Bone marrow aspirate smear
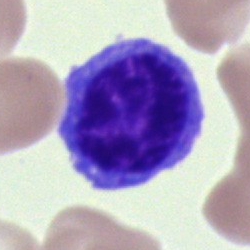 Morphological class: plasmacyte.